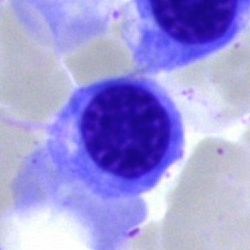
Q: What is shown here?
A: This is a normoblast.